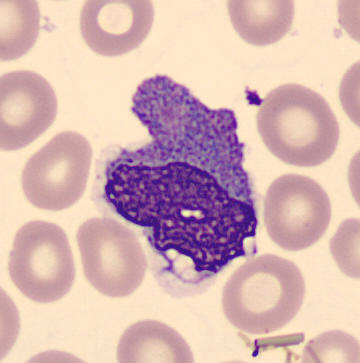Image: Peripheral blood smear. A monocyte.